Bone marrow aspirate smear — 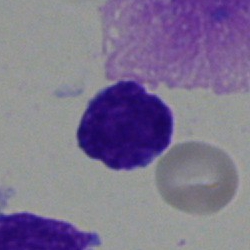
{"cell_type": "lymphocyte", "lineage": "lymphoid"}